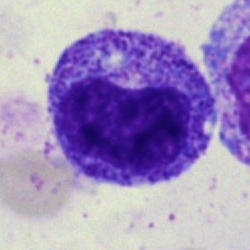

Q: What is the morphological classification of this cell?
A: It is a myelocyte.